Bone marrow aspirate smear — 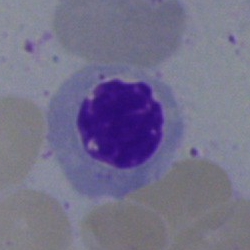

Morphology consistent with an erythroblast.